Bone marrow aspirate smear.
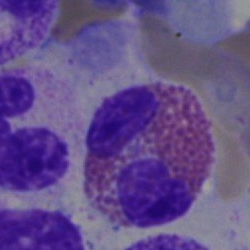
Q: What is shown here?
A: An eosinophil.